Cell of interest centered in the field. Bone marrow aspirate smear. 250×250 px: 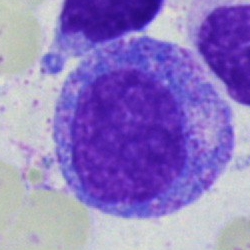 Specimen: bone marrow aspirate smear.
Classification: progranulocyte.